Bone marrow smear — 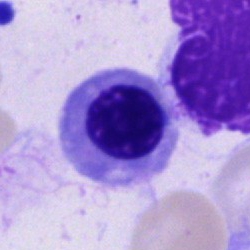 An erythroblast.